250×250; bone marrow smear:
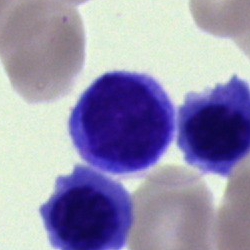
The morphological class is lymphocyte.